Brightfield, 40× oil-immersion objective · MGG-stained · bone marrow smear.
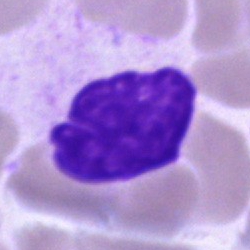
Morphological class: artefact.